Bone marrow smear: 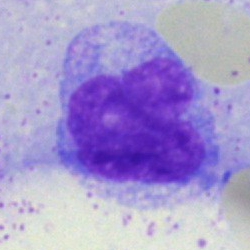
Q: What cell is this?
A: Monocyte.